Bone marrow aspirate smear:
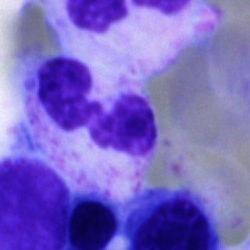
Q: What cell is this?
A: A segmented neutrophil.